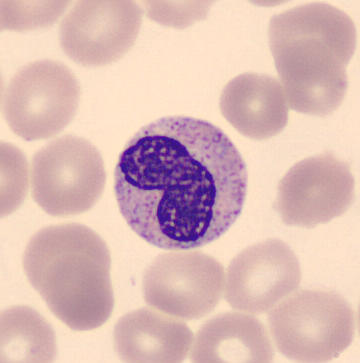Morphological class = band-form neutrophil.